Bone marrow aspirate smear — 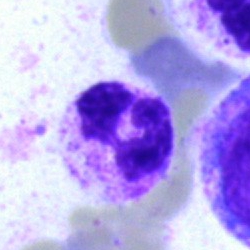 The cell is polymorphonuclear neutrophil.